Bone marrow aspirate smear; Pappenheim-stained.
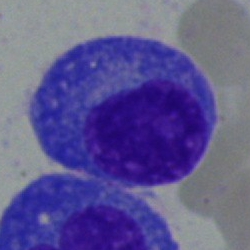Q: What cell is this?
A: This is a plasmacyte.